Bone marrow aspirate smear.
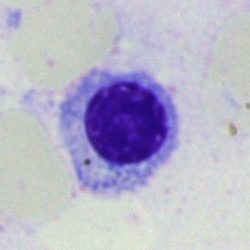

Q: What cell is this?
A: It is a nucleated red cell.